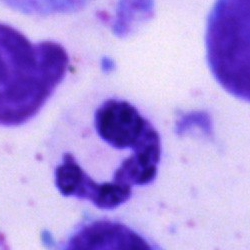The classification is polymorphonuclear neutrophil.